Bone marrow aspirate smear
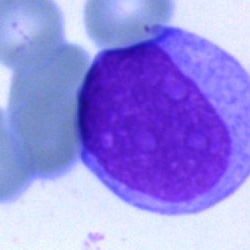 Specimen: bone marrow smear.
Classification: blast.